250 by 250 pixels; bone marrow smear: 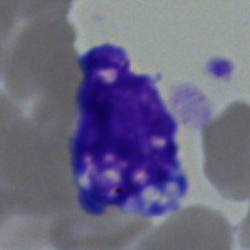 Cell type = blast.